Pappenheim-stained; 40× oil immersion; bone marrow smear: 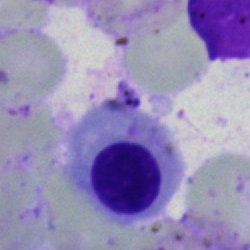Cell type — erythroblast.